40× objective, oil immersion · bone marrow smear.
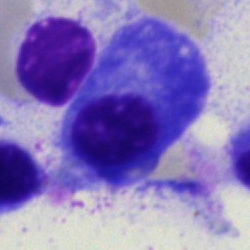Showing a plasma cell.